Bone marrow smear. Brightfield microscopy, 40× oil immersion. Cropped around one cell.
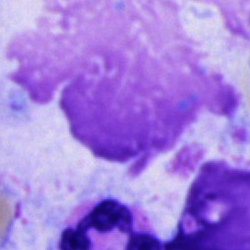

Morphology consistent with an artifact.